Bone marrow smear: 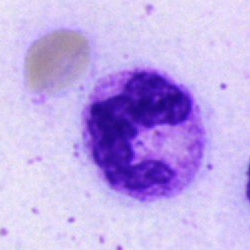 The cell type is segmented neutrophil.